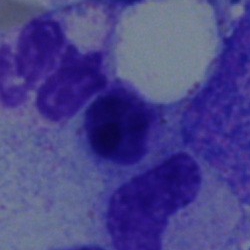
Q: What is the morphological classification of this cell?
A: An erythroblast.